Peripheral blood smear. Field centered on one cell.
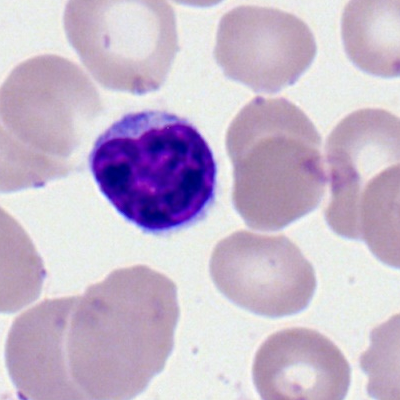Q: Identify the cell.
A: It is a lymphocyte.